Bone marrow aspirate smear
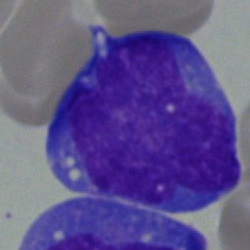{"cell_type": "blast"}